Brightfield, 100× oil-immersion objective. Peripheral blood film:
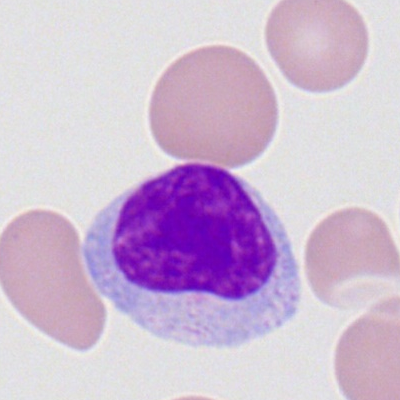 Morphological class: lymphocyte.